Bone marrow smear; 40× oil immersion.
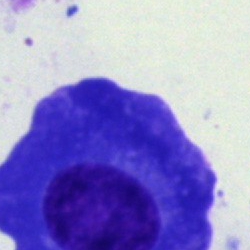 Plasma cell.